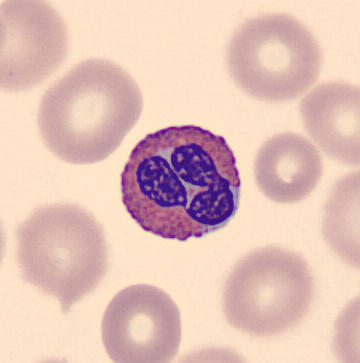Acquisition: 360×363 px · peripheral blood film.

Cell: eosinophilic granulocyte.